Peripheral blood film: 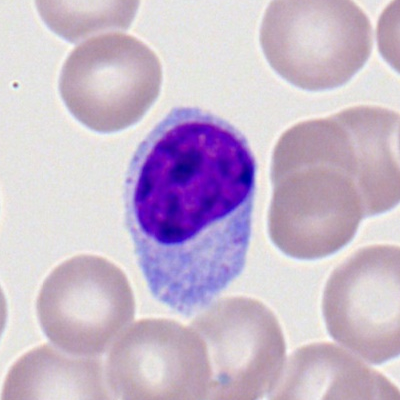

Cell = typical lymphocyte.